Bone marrow smear
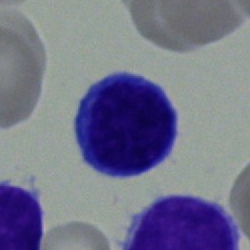 Morphology → lymphocyte.